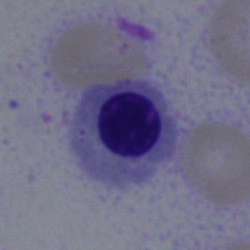Bone marrow aspirate smear, cell at the center — nucleated red cell.